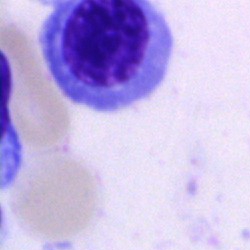 The morphological class is nucleated red blood cell.